Peripheral blood smear · cropped around one cell · Romanowsky-type stain
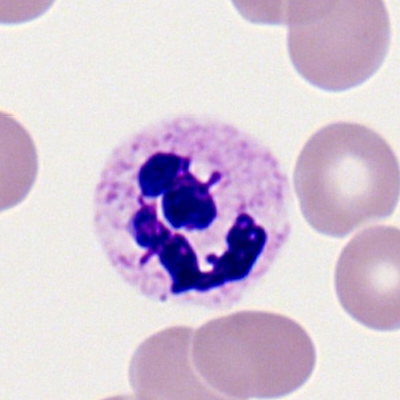
Impression — neutrophil (segmented).